Bone marrow smear. Image size 250×250.
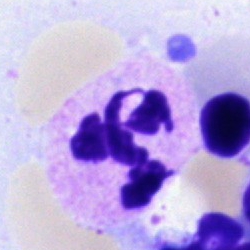Morphological class: neutrophil (segmented).